MGG-stained; bone marrow aspirate smear:
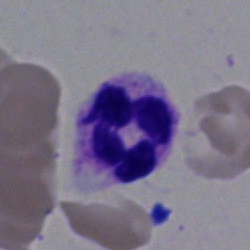This is a segmented neutrophil.